Bone marrow aspirate smear; May-Grünwald-Giemsa stain:
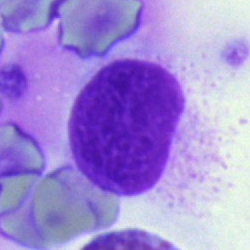

{"cell_type": "artefact"}